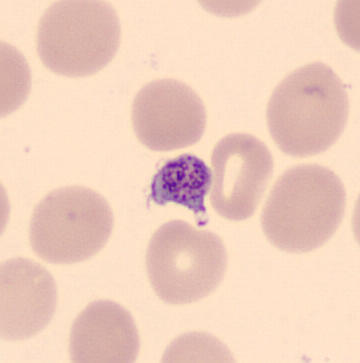 The classification is platelet.
Image: Peripheral blood film.